M8 digital microscope (Precipoint), 100× oil immersion · peripheral blood smear.
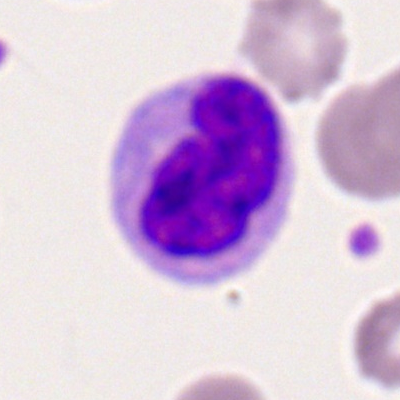 Cell at the center identified as a monocyte.